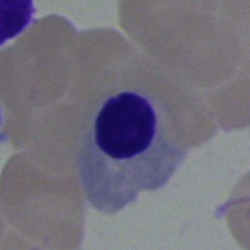
Single-cell crop from a bone marrow smear: nucleated red cell.